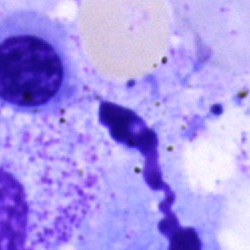
Bone marrow smear showing an artefact.